Field centered on one cell. Pappenheim-stained. Bone marrow smear:
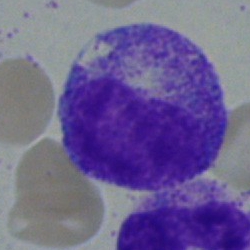Morphology → myelocyte.